Cell of interest centered in the field. Bone marrow smear
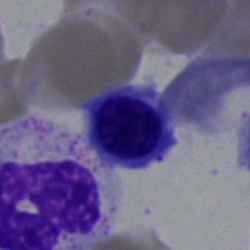 The cell is erythroblast.